Peripheral blood film · 360×363:
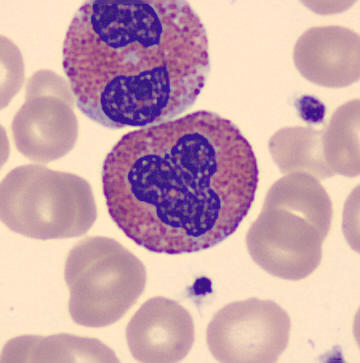Impression → eosinophilic granulocyte.